Image size 250×250 · bone marrow smear:
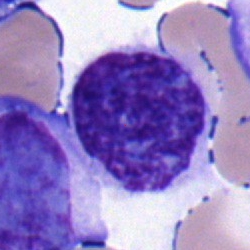 A lymphocyte.